Bone marrow aspirate smear:
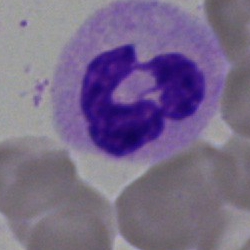Impression — segmented neutrophil.